Bone marrow aspirate smear: 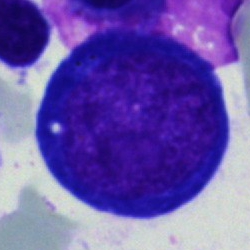Impression → pronormoblast.